Bone marrow smear. Field centered on one cell:
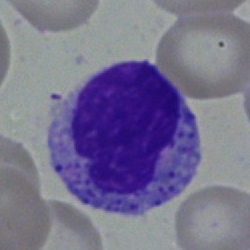 Specimen: bone marrow smear.
Classification: myelocyte.
Lineage: myeloid.